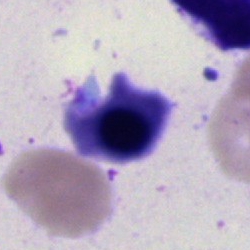Morphology → erythroblast.